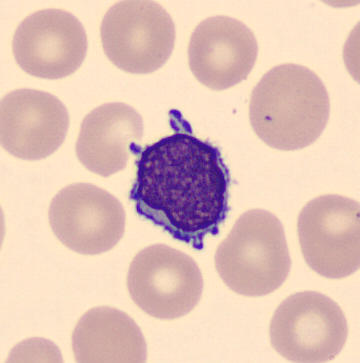
From a peripheral blood smear: a lymphocyte.